Brightfield, 40× oil-immersion objective · May-Grünwald-Giemsa stain · bone marrow aspirate smear:
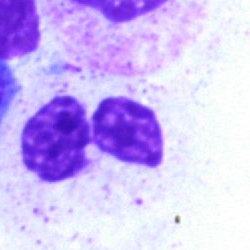
The cell is polymorphonuclear neutrophil.